Peripheral blood film; single-cell crop; Romanowsky-type stain.
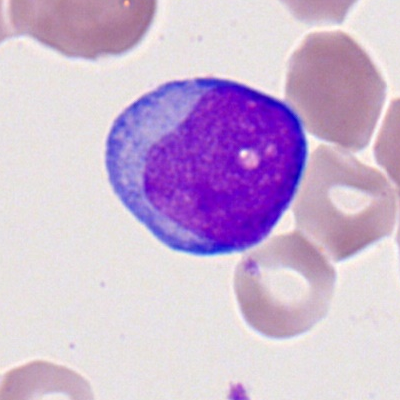Cell type — myeloblast.